Bone marrow aspirate smear · 40× objective, oil immersion.
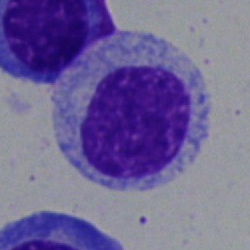

Q: Identify the cell.
A: It is a myelocyte.